Brightfield, 40× oil-immersion objective. Cell of interest centered in the field. Bone marrow aspirate smear — 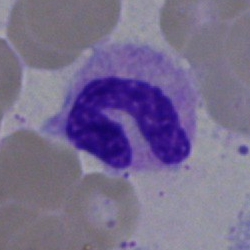Classification — neutrophil (segmented).